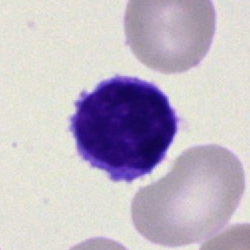 Single-cell crop from a bone marrow smear: lymphocyte.